Image size 250×250. May-Grünwald-Giemsa/Pappenheim stain. Bone marrow smear:
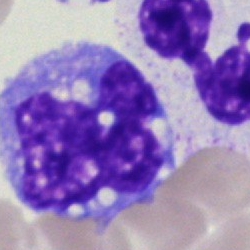 A monocyte.